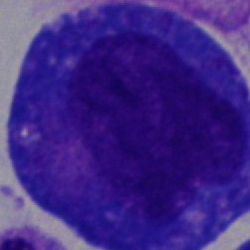

Single-cell crop from a bone marrow smear: blast.